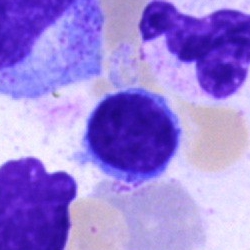

Bone marrow smear showing a lymphocyte.